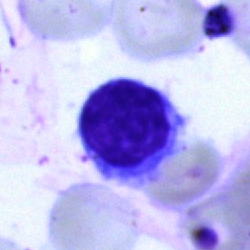The cell shown is a lymphocyte.